May-Grünwald-Giemsa/Pappenheim stain. Bone marrow aspirate smear: 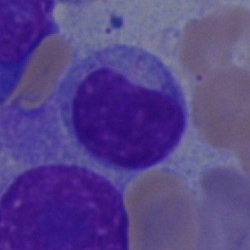{"cell_type": "lymphocyte"}